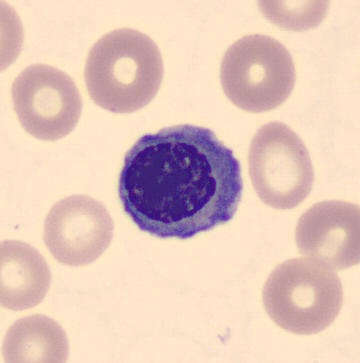

Q: What cell is this?
A: Nucleated red cell. Preparation: Peripheral blood smear.